Bone marrow aspirate smear; field centered on one cell; brightfield microscopy, 40× oil immersion.
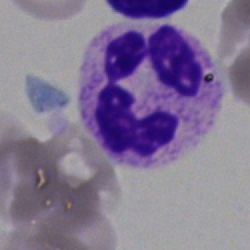 Impression → segmented neutrophil.